Bone marrow aspirate smear; image size 250×250:
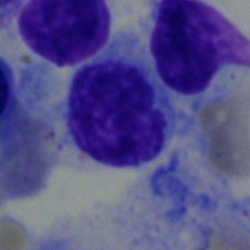Impression → hairy cell.